Bone marrow aspirate smear: 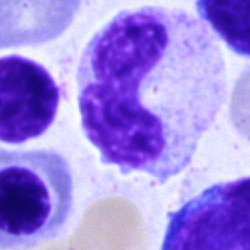 Impression — stab cell.